Bone marrow aspirate smear. Cell of interest centered in the field — 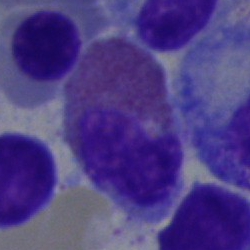The morphological class is eosinophil.